Bone marrow smear
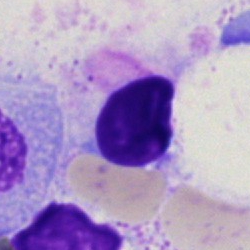

Cell = artefact.